Bone marrow aspirate smear · brightfield microscopy, 40× oil immersion — 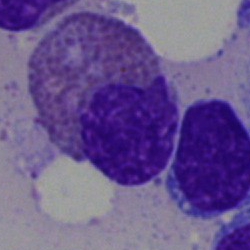 Classification — eosinophilic granulocyte.